Bone marrow aspirate smear
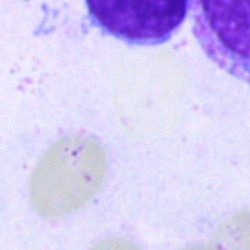
Specimen: bone marrow aspirate smear.
Cell type: artefact.